Peripheral blood film · cropped around one cell — 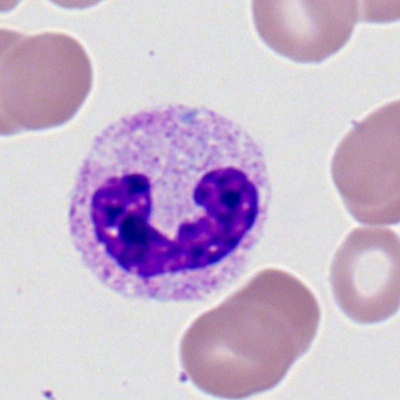
Q: Identify the cell.
A: A neutrophil (segmented).